Bone marrow aspirate smear. Single-cell crop — 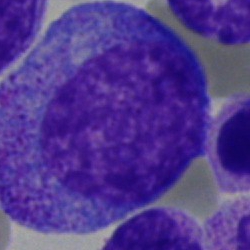

Q: What type of cell is this?
A: A promyelocyte.